Bone marrow smear.
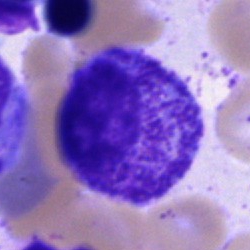 Morphology consistent with a progranulocyte.